250 by 250 pixels; bone marrow aspirate smear; single-cell crop: 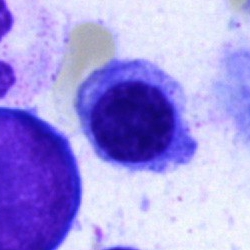
Q: What is the morphological classification of this cell?
A: This is an erythroblast.